Bone marrow aspirate smear. Pappenheim-stained
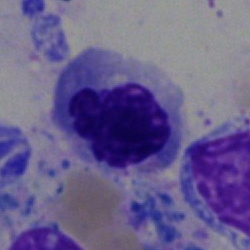

The cell type is nucleated red cell.